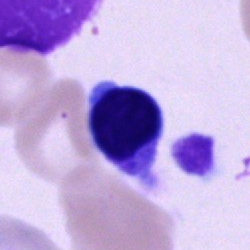

Q: Which cell type is shown here?
A: It is a lymphocyte.